Bone marrow aspirate smear. May-Grünwald-Giemsa/Pappenheim stain. Image size 250×250: 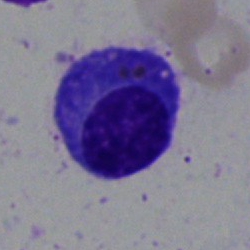 A plasma cell.